Bone marrow aspirate smear:
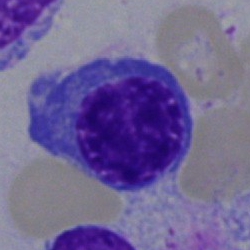
Classification = normoblast.